Bone marrow aspirate smear: 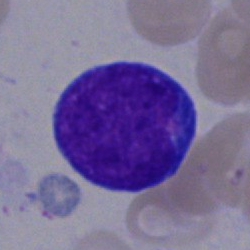

Cell at the center identified as a blast.